100× oil immersion · peripheral blood smear:
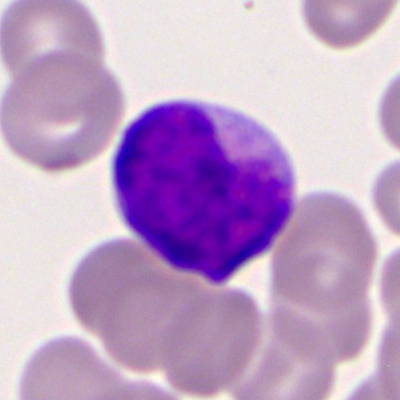Cell at the center identified as a myeloid blast.